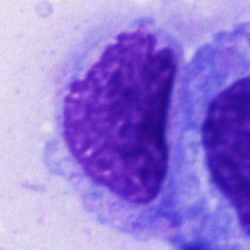 Impression → artefact.